Bone marrow aspirate smear. Image size 250×250: 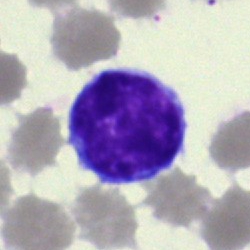
Q: What cell is this?
A: It is a lymphocyte.